Bone marrow smear: 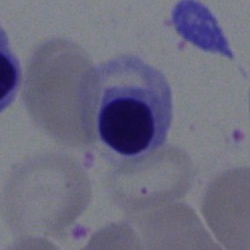Showing a nucleated red cell.